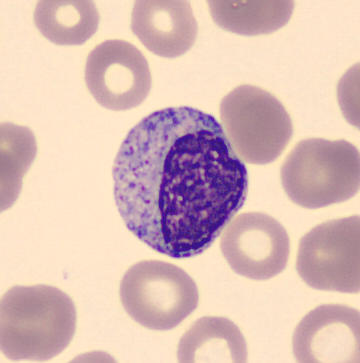
The cell shown is a myelocyte.